Brightfield, 40× oil-immersion objective · bone marrow aspirate smear: 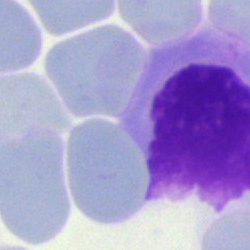

Cell type = artifact.